Peripheral blood smear
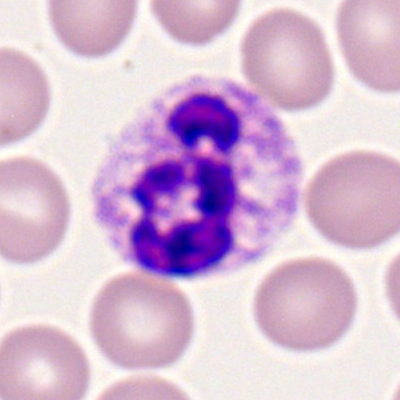

Q: What is the morphological classification of this cell?
A: It is a segmented neutrophil.